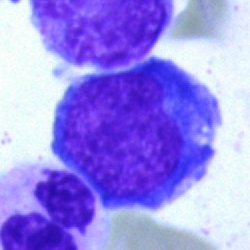Impression — blast.